Bone marrow smear
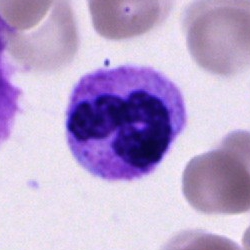Morphology consistent with a neutrophil (segmented).